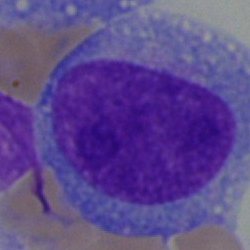 {"cell_type": "blast cell"}